Bone marrow aspirate smear.
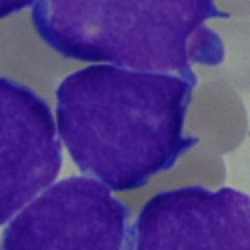 Q: Identify the cell.
A: This is a blast cell.